Bone marrow aspirate smear — 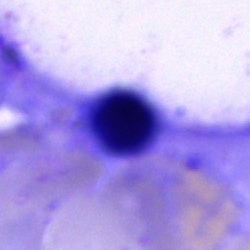{"cell_type": "nucleated red cell"}